Cell of interest centered in the field; Romanowsky-type stain; peripheral blood smear — 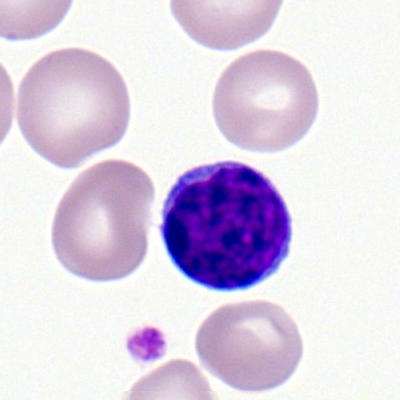
Q: What is the morphological classification of this cell?
A: Lymphocyte.